Bone marrow smear:
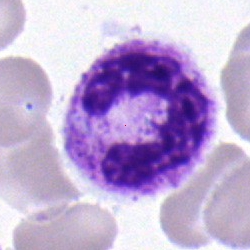Impression — band-form neutrophil.